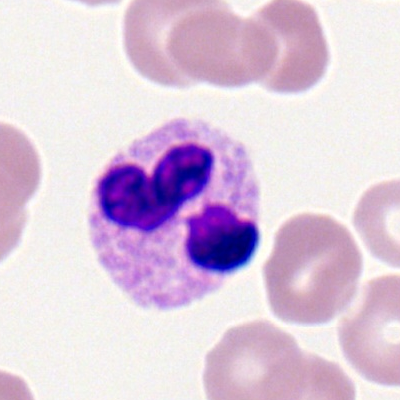
Peripheral blood smear showing a segmented neutrophil.